May-Grünwald-Giemsa stain · bone marrow aspirate smear: 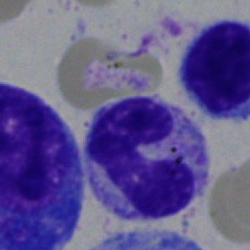

Impression → monocyte.